Romanowsky stain; peripheral blood film — 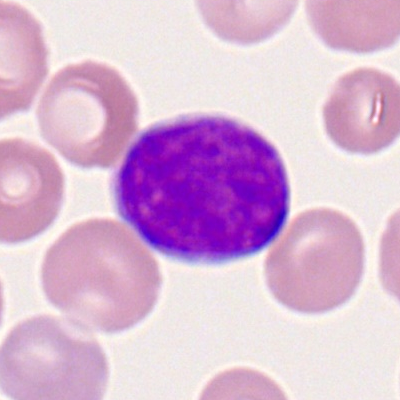
Morphology consistent with a myeloid blast.